Pappenheim-stained. 250 by 250 pixels. Bone marrow aspirate smear
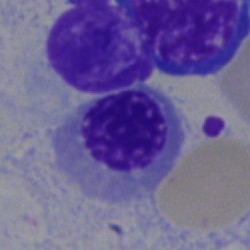

Specimen: bone marrow aspirate smear.
Classification: normoblast.